400 by 400 pixels · peripheral blood film: 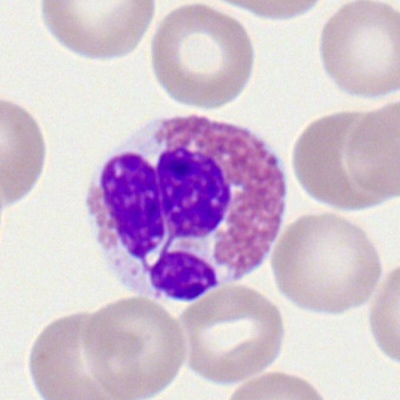Showing an eosinophil.